Cropped around one cell; bone marrow aspirate smear: 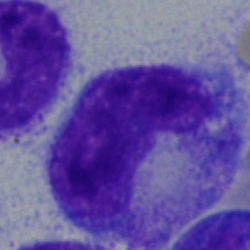
This is a metamyelocyte.